Peripheral blood film.
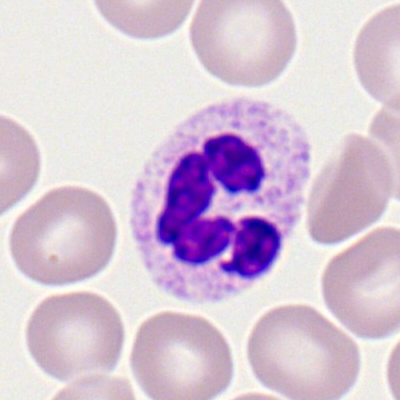
The morphological class is polymorphonuclear neutrophil.